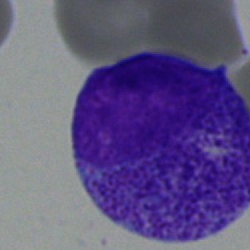 Morphology — progranulocyte.